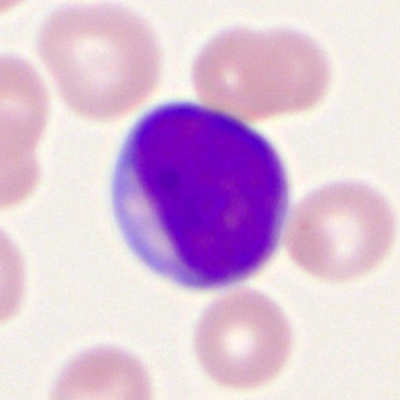

Q: What cell is this?
A: A myeloid blast.